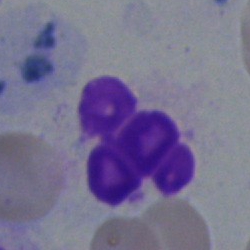
Morphology — polymorphonuclear neutrophil.